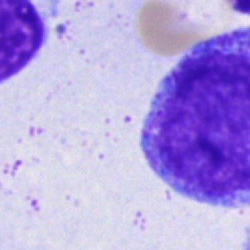Bone marrow aspirate smear, cell at the center — polymorphonuclear neutrophil.